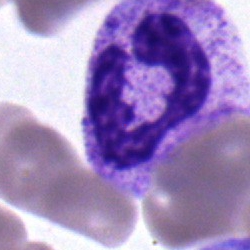

The cell shown is a polymorphonuclear neutrophil.